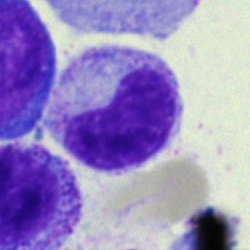Classification — metamyelocyte.